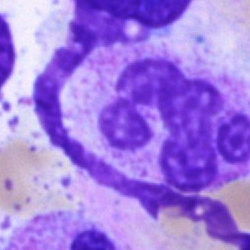{"cell_type": "segmented neutrophil"}